250×250. Bone marrow aspirate smear.
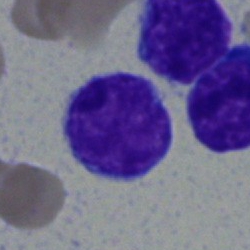 Q: What type of cell is this?
A: It is a lymphocyte.